250×250 px; field centered on one cell; bone marrow aspirate smear:
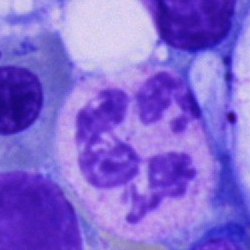 Q: Identify the cell.
A: A neutrophil (segmented).